Peripheral blood smear.
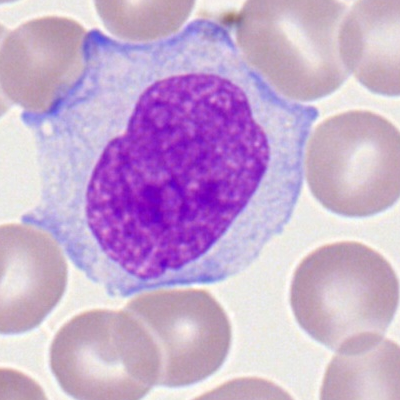 Specimen: peripheral blood smear.
Morphological class: monocyte.
Lineage: myeloid.